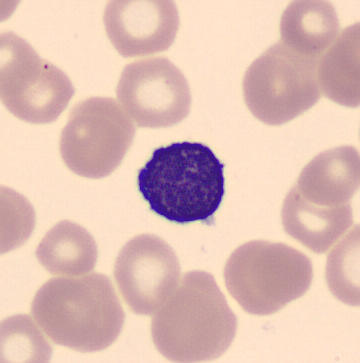 Preparation: Peripheral blood smear. The morphological class is lymphocyte.